Bone marrow smear:
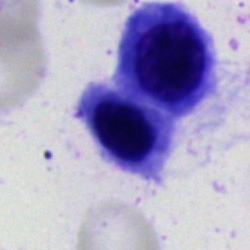 Cell = nucleated red blood cell.